Bone marrow smear: 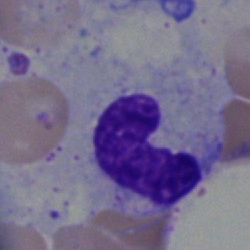
Showing a band-form neutrophil.